Bone marrow smear — 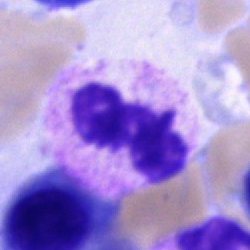 Specimen: bone marrow aspirate smear.
Cell: segmented neutrophil.